250×250. Bone marrow smear.
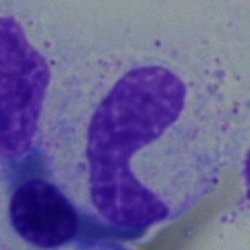Showing a neutrophil (band).